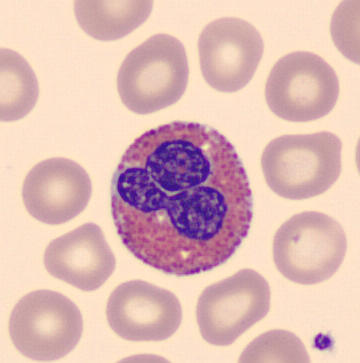An eosinophil.